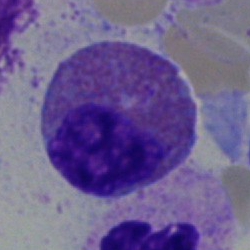
Showing an eosinophil.